Cell of interest centered in the field. Pappenheim-stained. Bone marrow aspirate smear
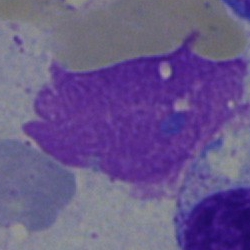
Classification — artefact.